250×250; May-Grünwald-Giemsa stain; bone marrow smear
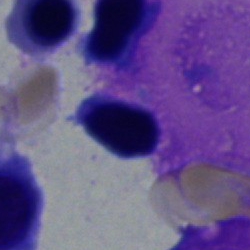Q: What is shown here?
A: This is a lymphocyte.